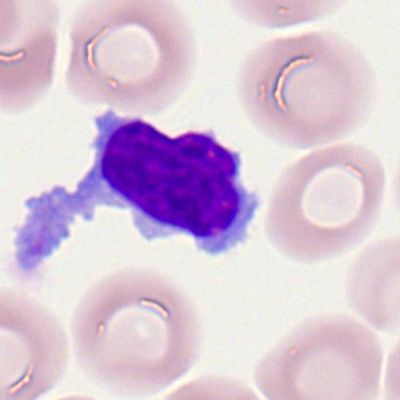

Q: What type of cell is this?
A: A lymphocyte.